Bone marrow aspirate smear — 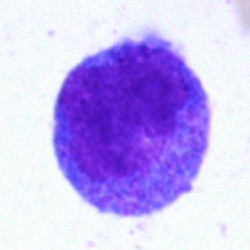
A progranulocyte.